Bone marrow smear. Cell of interest centered in the field.
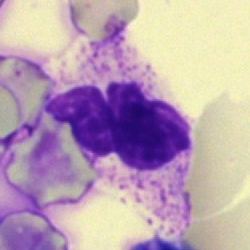 Cell at the center identified as a neutrophil (segmented).